Bone marrow smear · cell of interest centered in the field.
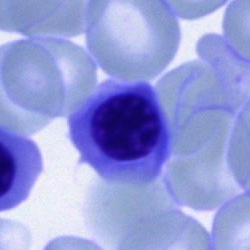
Specimen: bone marrow smear.
Cell: erythroblast.